Bone marrow smear
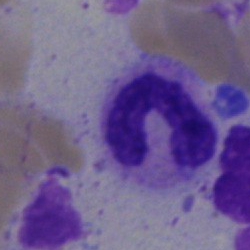
Q: Identify the cell.
A: It is a neutrophil (segmented).